Single-cell crop; 40× objective, oil immersion; bone marrow smear: 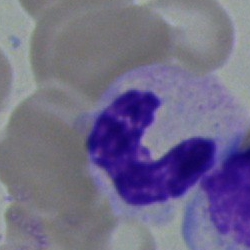

Q: What type of cell is this?
A: It is a band neutrophil.